Bone marrow smear: 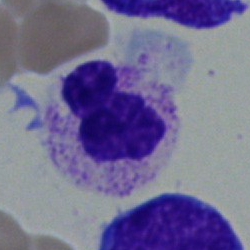Showing a segmented neutrophil.